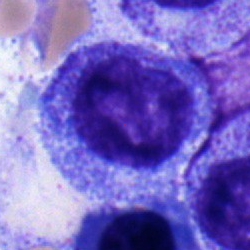
Bone marrow aspirate smear, cell at the center — promyelocyte.